40× objective, oil immersion · May-Grünwald-Giemsa stain · bone marrow aspirate smear — 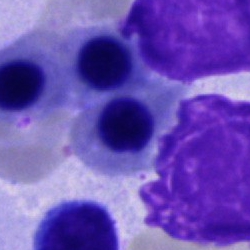 Morphology consistent with a nucleated red blood cell.